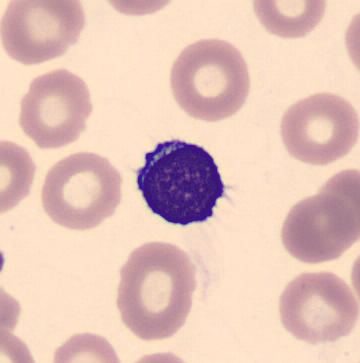 Morphology → lymphocyte.